Bone marrow smear: 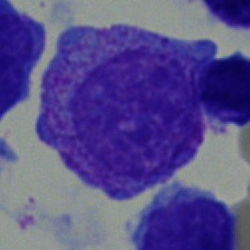Classification = progranulocyte.